250 by 250 pixels · bone marrow aspirate smear:
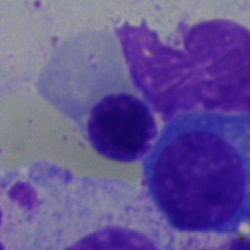Classification: erythroblast.